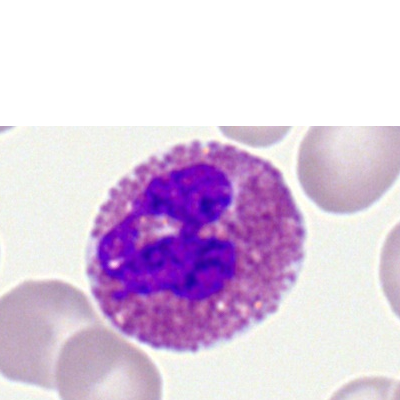This is an eosinophilic granulocyte.